Bone marrow smear.
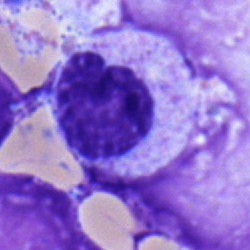 Myelocyte.